Bone marrow aspirate smear.
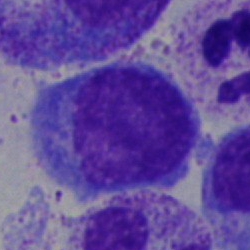Impression → lymphocyte.